Bone marrow smear.
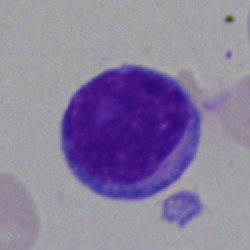 Morphology consistent with a lymphocyte.